Bone marrow aspirate smear: 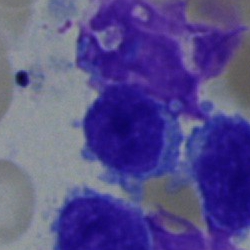Cell at the center identified as a lymphocyte.